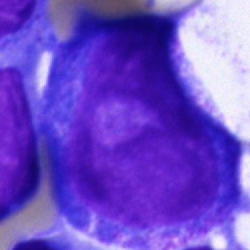
Q: What is the morphological classification of this cell?
A: Pronormoblast.